Bone marrow smear.
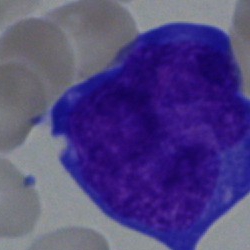Specimen: bone marrow smear.
Morphological class: blast cell.